Bone marrow smear — 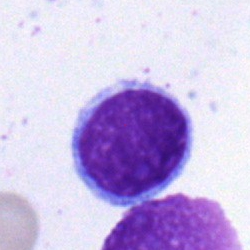Morphology — lymphocyte.